250×250 px; bone marrow aspirate smear.
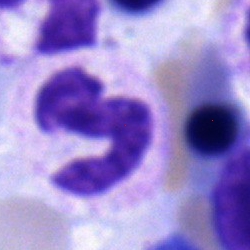Specimen: bone marrow aspirate smear.
Cell type: band neutrophil.
Lineage: myeloid.